Bone marrow aspirate smear — 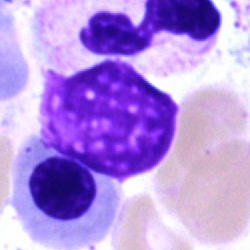

Morphology — artifact.